Peripheral blood smear — 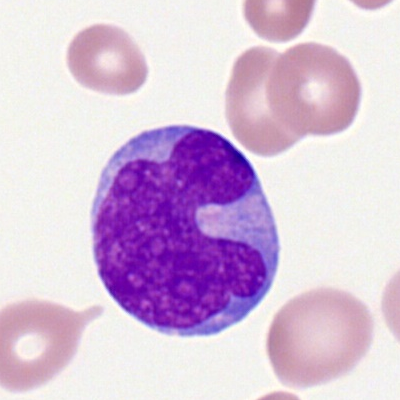 Morphological class — myeloid blast.